Bone marrow aspirate smear. Field centered on one cell:
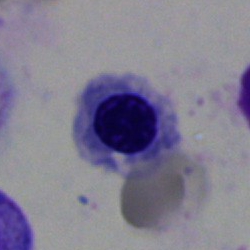 Morphology — normoblast.